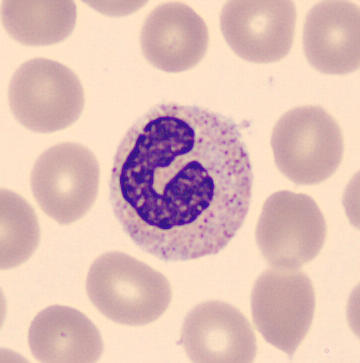
Preparation: Peripheral blood smear.
The morphological class is band-form neutrophil.